Bone marrow smear:
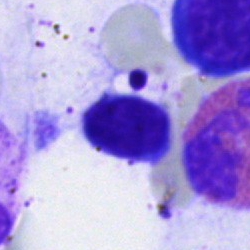 Q: What cell is this?
A: This is a lymphocyte.